250×250 px. Bone marrow smear: 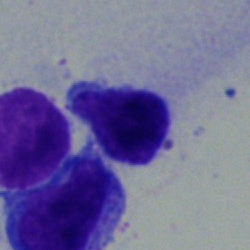
Q: What cell is this?
A: This is a blast cell.